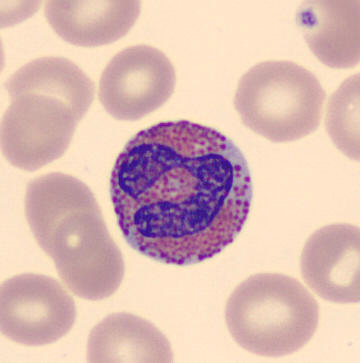
Identified as an eosinophil.

Acquisition: Peripheral blood smear.